Bone marrow aspirate smear — 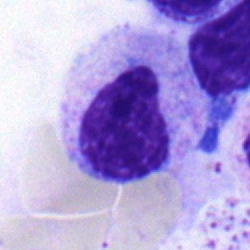 Q: What is shown here?
A: Myelocyte.